Cropped around one cell. Bone marrow aspirate smear.
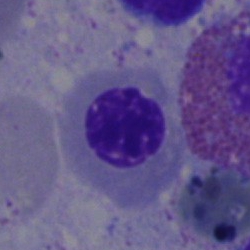 Specimen: bone marrow smear.
Morphological class: nucleated red blood cell.